Cell of interest centered in the field. Bone marrow aspirate smear:
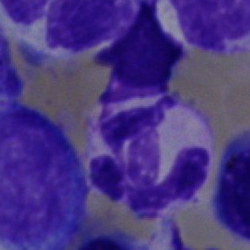

Specimen: bone marrow aspirate smear.
Cell: neutrophil (segmented).